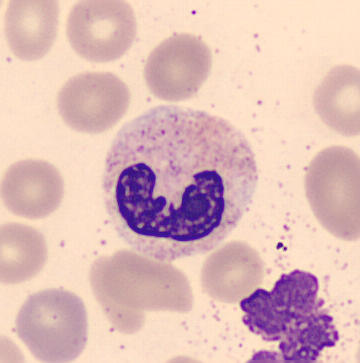
Morphology — band-form neutrophil.